Bone marrow smear: 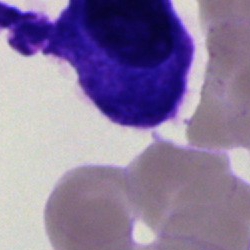Q: What cell is this?
A: This is a plasmacyte.